Bone marrow smear. MGG-stained: 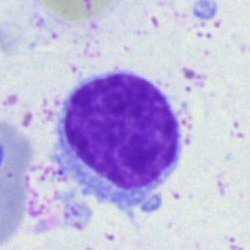The cell type is lymphocyte.